Bone marrow smear · brightfield, 40× oil-immersion objective · field centered on one cell
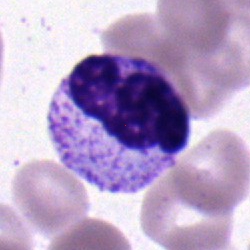 A polymorphonuclear neutrophil.